Bone marrow aspirate smear. Brightfield, 40× oil-immersion objective: 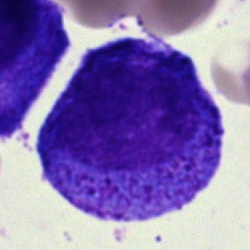
Morphological class = progranulocyte.